40× objective, oil immersion; bone marrow smear.
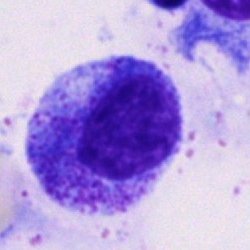Morphology consistent with a promyelocyte.